Bone marrow aspirate smear — 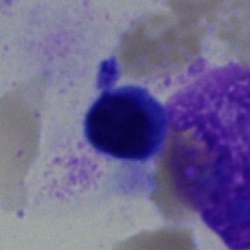The cell shown is a lymphocyte.